Bone marrow aspirate smear: 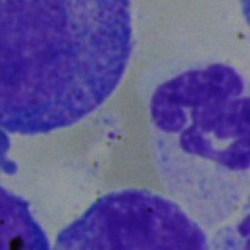 Specimen: bone marrow smear.
Cell type: neutrophil (segmented).
Lineage: myeloid.